Peripheral blood film.
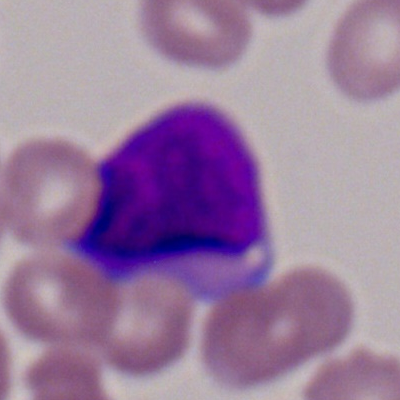

Impression — myeloblast.